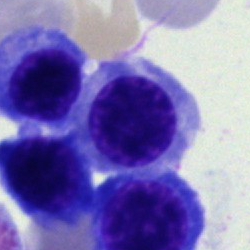
Classification: nucleated red blood cell.